Bone marrow aspirate smear:
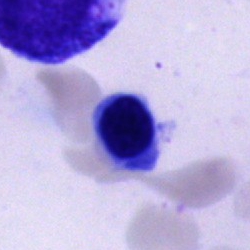
Morphological class: unidentifiable cell.